Bone marrow smear; May-Grünwald-Giemsa stain: 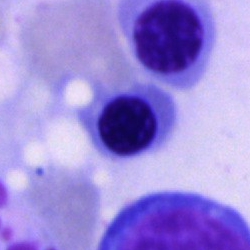
Cell at the center identified as an erythroblast.